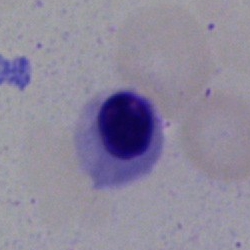Specimen: bone marrow smear.
Morphological class: nucleated red blood cell.
Lineage: erythroid.